Bone marrow aspirate smear — 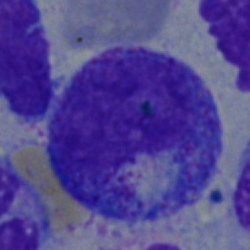Showing a promyelocyte.